40× objective, oil immersion · field centered on one cell · bone marrow smear.
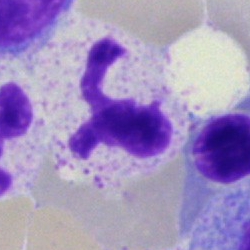 Cell type = neutrophil (segmented).